Bone marrow smear. Image size 250×250. MGG-stained:
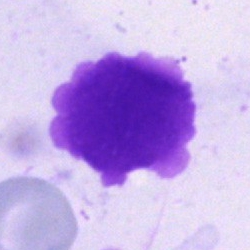Cell: artefact.